Bone marrow smear: 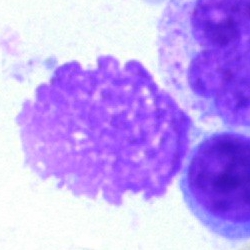Morphological class: artifact.